Bone marrow smear
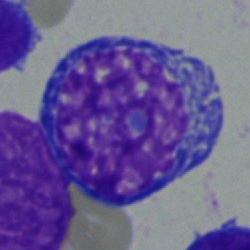

This is a blast.